Bone marrow aspirate smear.
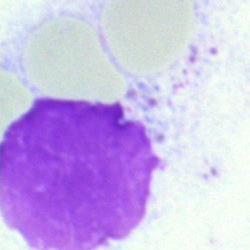The cell shown is an artifact.